Bone marrow aspirate smear — 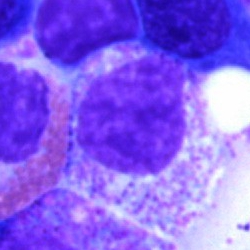

Q: What is the morphological classification of this cell?
A: This is a myelocyte.